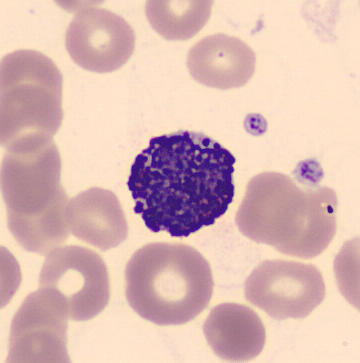Peripheral blood smear showing a basophilic granulocyte.